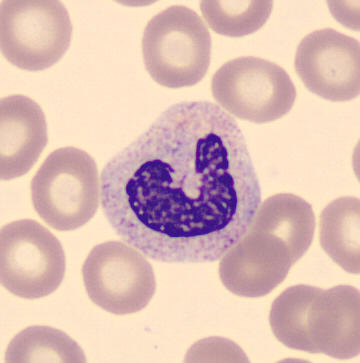 Image: Image size 360×363.

Specimen: peripheral blood smear.
Morphological class: band-form neutrophil.
Lineage: myeloid.